Bone marrow smear.
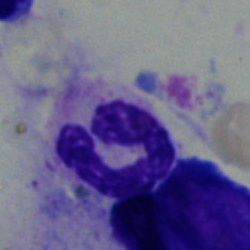

Showing a band-form neutrophil.